Bone marrow smear:
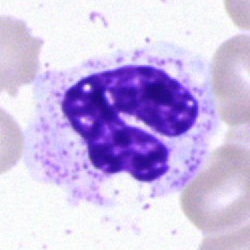
Impression — neutrophil (segmented).